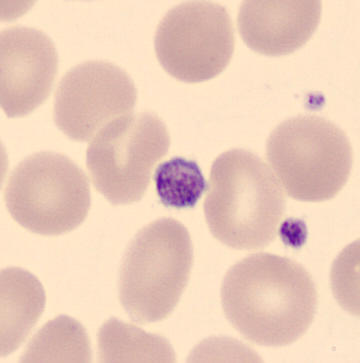
Acquisition: Peripheral blood smear.
Q: What is this?
A: This is a platelet (thrombocyte).